250×250; bone marrow aspirate smear.
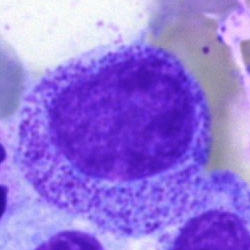 Cell: promyelocyte.